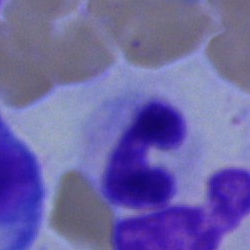 Cell type = neutrophil (segmented).